Bone marrow aspirate smear — 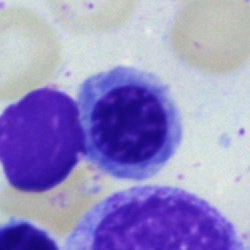An erythroblast.